Bone marrow aspirate smear; Pappenheim-stained — 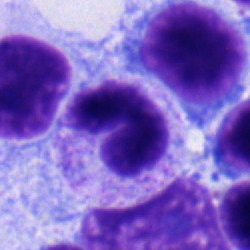 Cell at the center identified as a segmented neutrophil.